Bone marrow aspirate smear:
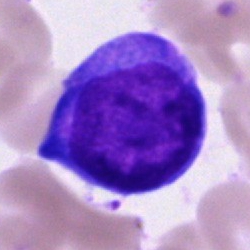This is a blast cell.